Bone marrow aspirate smear; 250×250
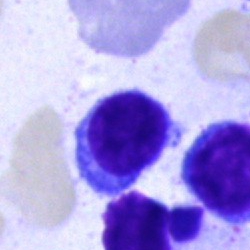
{"cell_type": "lymphocyte", "lineage": "lymphoid"}